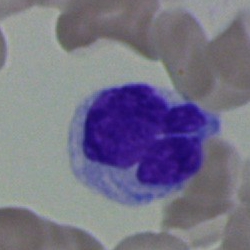 Cell type = artefact.